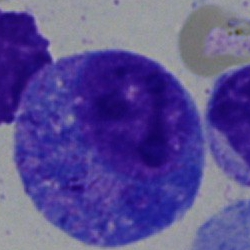
{"cell_type": "progranulocyte", "lineage": "myeloid"}